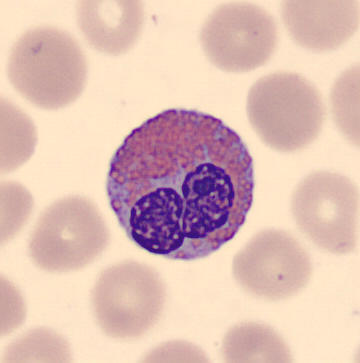Preparation: Peripheral blood film. Impression → eosinophilic granulocyte.